250×250 px · bone marrow aspirate smear · May-Grünwald-Giemsa stain:
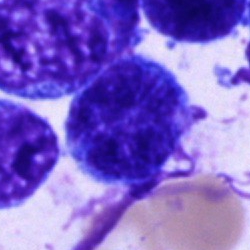

Specimen: bone marrow aspirate smear.
Morphological class: blast cell.